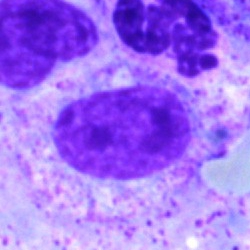

Classification: myelocyte.